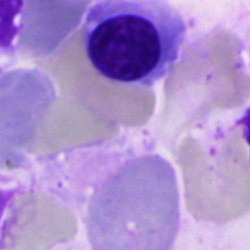Q: Identify the cell.
A: Erythroblast.